Brightfield microscopy, 40× oil immersion. Bone marrow smear. May-Grünwald-Giemsa/Pappenheim stain: 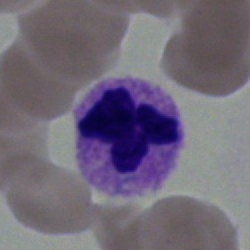
Cell at the center identified as a polymorphonuclear neutrophil.